Bone marrow aspirate smear; Pappenheim-stained — 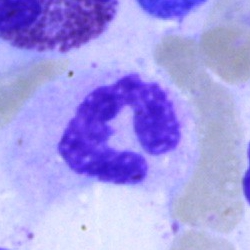 Classification = neutrophil (segmented).